Bone marrow smear.
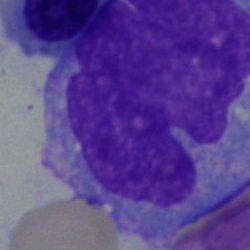

A monocyte.